MGG-stained. Bone marrow aspirate smear. 250 by 250 pixels: 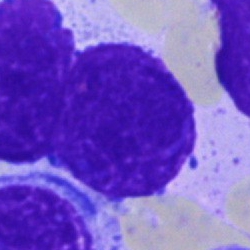

{"cell_type": "artifact"}